Bone marrow smear.
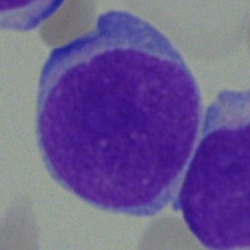 Blast.